Bone marrow smear:
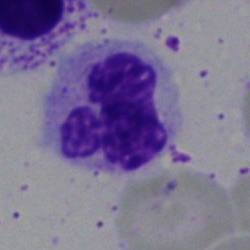
Morphology → polymorphonuclear neutrophil.